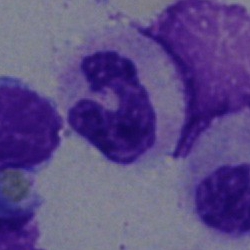Specimen: bone marrow aspirate smear.
Cell type: segmented neutrophil.